Cropped around one cell. Image size 250×250. Bone marrow smear.
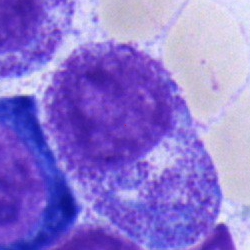 Q: What is the morphological classification of this cell?
A: Promyelocyte.